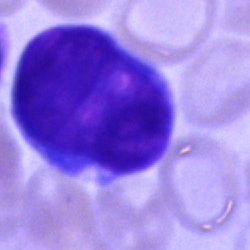
Blast.